May-Grünwald-Giemsa stain; bone marrow aspirate smear: 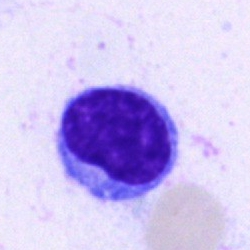

The cell shown is a lymphocyte.